Bone marrow aspirate smear. Pappenheim-stained — 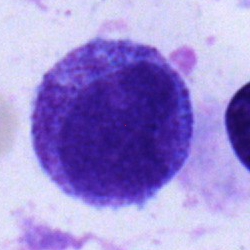
Q: What is shown here?
A: Myelocyte.